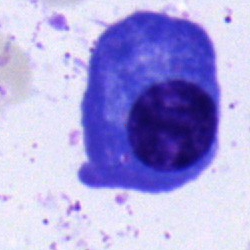

Plasma cell.